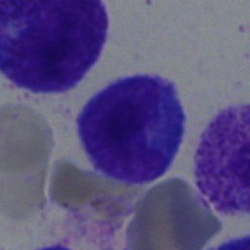Morphology — lymphocyte.